Bone marrow aspirate smear
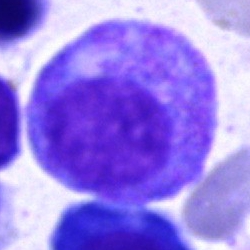Specimen: bone marrow smear.
Cell: promyelocyte.
Lineage: myeloid.